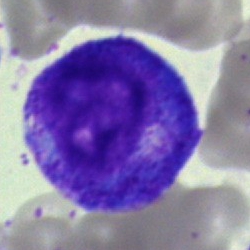
Showing a myelocyte.